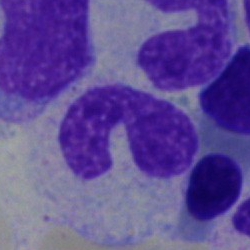 Q: Identify the cell.
A: It is a band neutrophil.